Bone marrow smear:
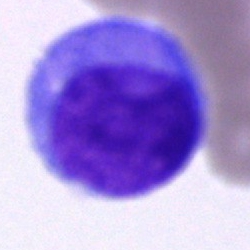Specimen: bone marrow smear.
Morphological class: blast.